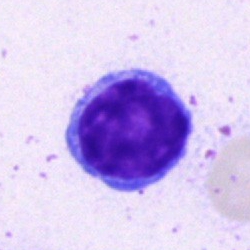

Q: Which cell type is shown here?
A: A lymphocyte.